Bone marrow aspirate smear
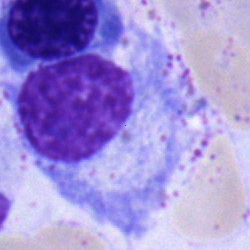

Impression — plasma cell.